Peripheral blood film. Romanowsky-stained.
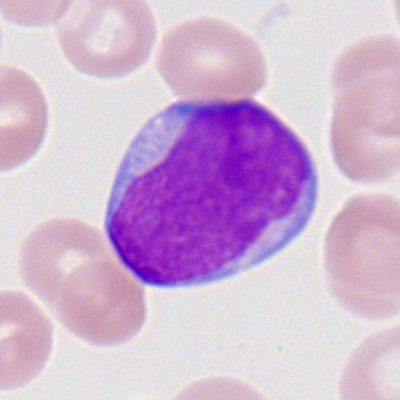

Cell at the center identified as a myeloid blast.